Romanowsky-stained; peripheral blood smear:
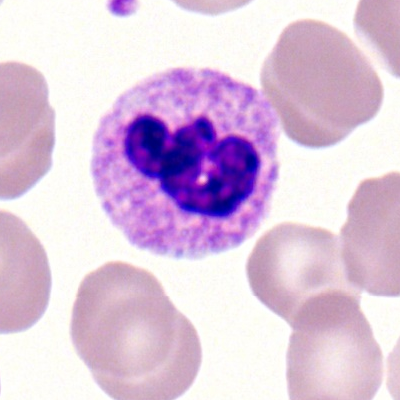 {"cell_type": "polymorphonuclear neutrophil"}